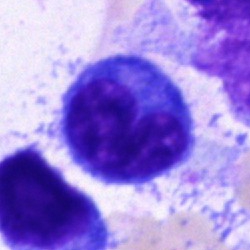
Cell at the center identified as a blast.